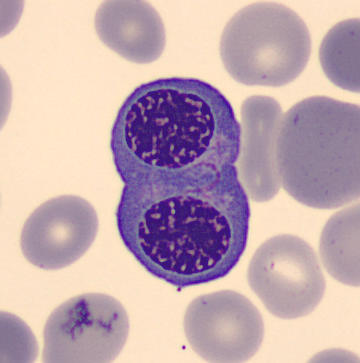

Preparation: Peripheral blood smear.
Q: What type of cell is this?
A: This is a normoblast.